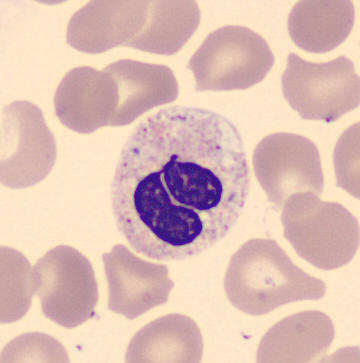{"cell_type": "neutrophil (segmented)", "lineage": "myeloid"}

Peripheral blood smear.